Bone marrow smear: 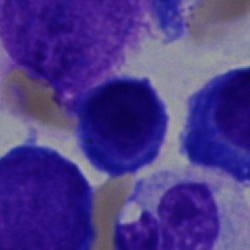Classification = plasma cell.